Bone marrow smear · Pappenheim-stained: 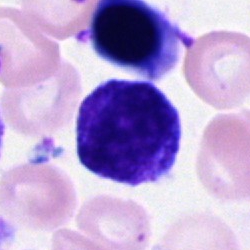 Cell at the center identified as a lymphocyte.